Bone marrow aspirate smear: 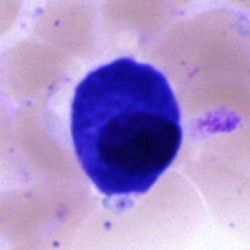
{"cell_type": "plasma cell"}